Bone marrow smear.
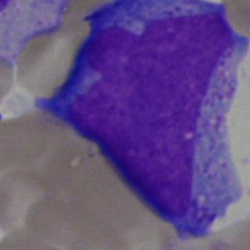Progranulocyte.